Image size 250×250 · bone marrow smear.
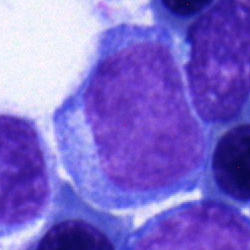

Classification = blast.